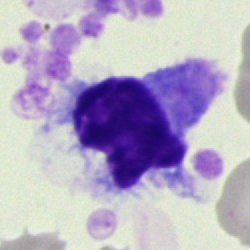
Morphology consistent with an artefact.